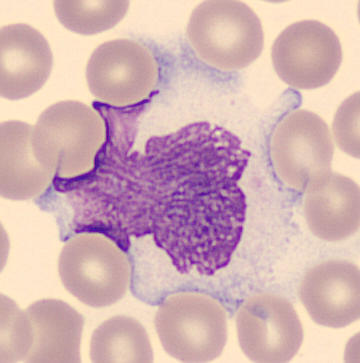Q: What is the morphological classification of this cell?
A: A monocyte. Preparation: Image size 360×363; field centered on one cell; peripheral blood film.